Bone marrow aspirate smear.
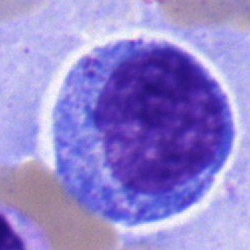 Specimen: bone marrow aspirate smear.
Cell type: promyelocyte.